Brightfield microscopy, 40× oil immersion. Bone marrow smear.
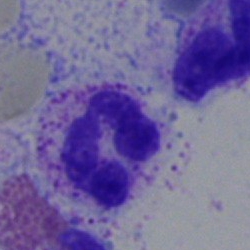 Q: Identify the cell.
A: Segmented neutrophil.